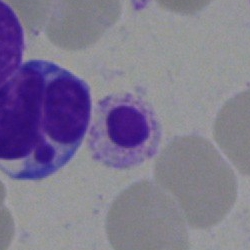
Impression → artifact.